Cropped around one cell; May-Grünwald-Giemsa/Pappenheim stain; bone marrow smear
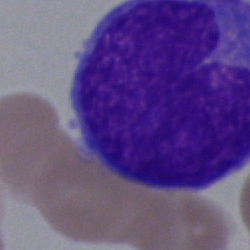
Classification — blast cell.